Bone marrow aspirate smear.
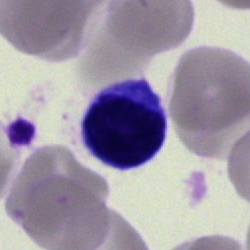

Classification = lymphocyte.